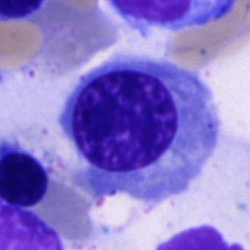

Cell — erythroblast.